Bone marrow aspirate smear. 250 by 250 pixels
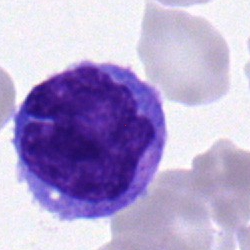 Morphology — monocyte.